Bone marrow aspirate smear — 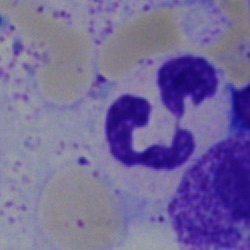This is a polymorphonuclear neutrophil.